May-Grünwald-Giemsa stain. 250×250. Bone marrow smear:
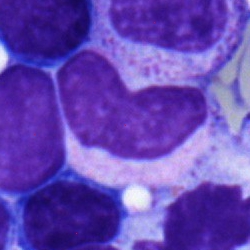
The cell type is metamyelocyte.